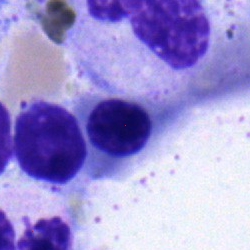

Bone marrow aspirate smear, cell at the center — erythroblast.